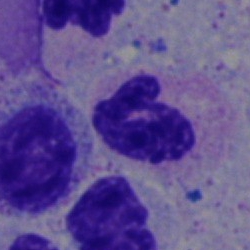Cell type: neutrophil (segmented).